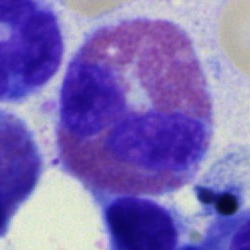

Q: Identify the cell.
A: This is an eosinophilic granulocyte.